Bone marrow aspirate smear
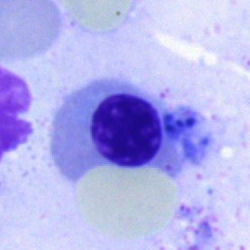

Specimen: bone marrow aspirate smear.
Morphological class: nucleated red cell.